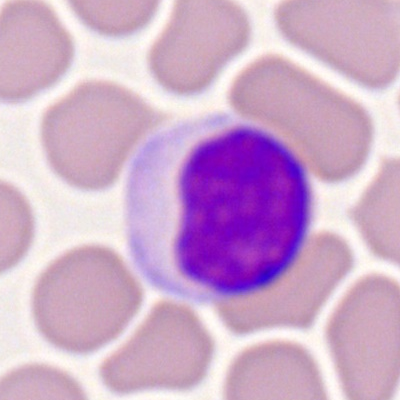

Morphology — lymphocyte.